Bone marrow aspirate smear
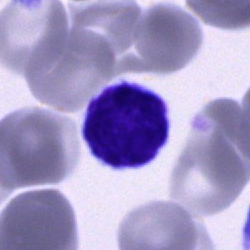
Impression — lymphocyte.